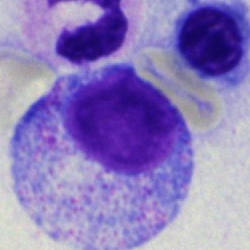Classification — promyelocyte.